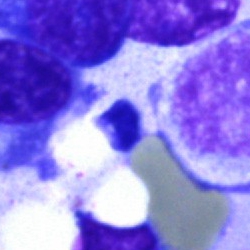 {"cell_type": "artifact"}